Bone marrow aspirate smear.
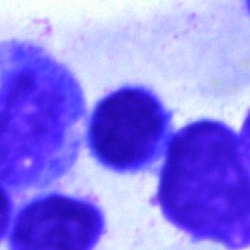 Morphology consistent with a lymphocyte.